Brightfield, 40× oil-immersion objective. Bone marrow smear
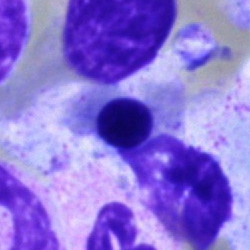 {"cell_type": "nucleated red cell"}